Peripheral blood film:
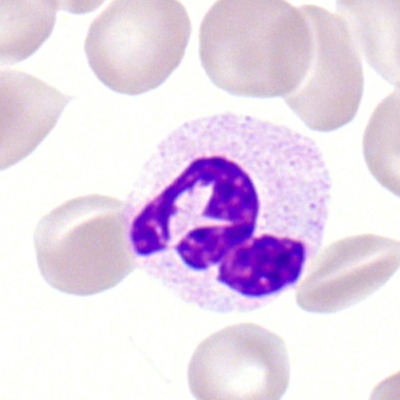Polymorphonuclear neutrophil.